Bone marrow aspirate smear · May-Grünwald-Giemsa stain.
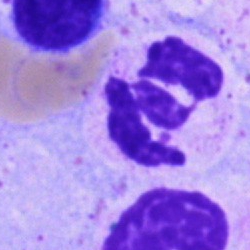 Morphology consistent with a neutrophil (segmented).